Bone marrow smear: 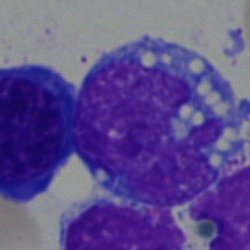

Morphology → blast.